Bone marrow smear. MGG-stained: 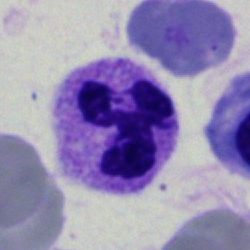

{"cell_type": "neutrophil (segmented)", "lineage": "myeloid"}